Bone marrow smear
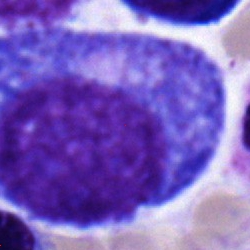
Showing a promyelocyte.